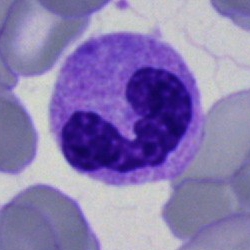Morphology consistent with a neutrophil (segmented).